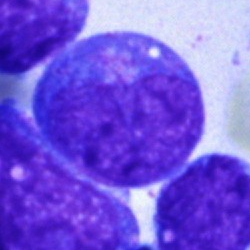 Q: Which cell type is shown here?
A: Promyelocyte.